Bone marrow smear — 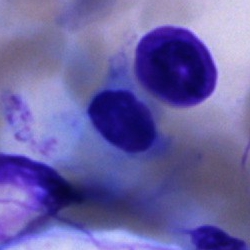
Q: What is shown here?
A: This is an artefact.